Bone marrow aspirate smear — 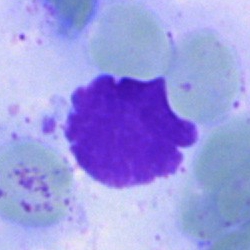
Classification — artifact.